Bone marrow aspirate smear · 250×250 px.
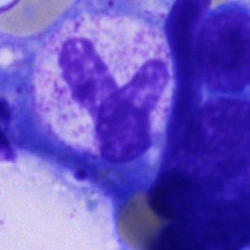 Cell at the center identified as a segmented neutrophil.